Bone marrow aspirate smear — 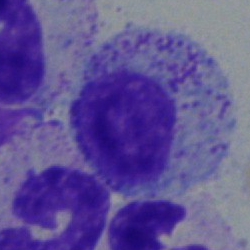

Impression — myelocyte.